Brightfield, 40× oil-immersion objective. Bone marrow aspirate smear. Field centered on one cell — 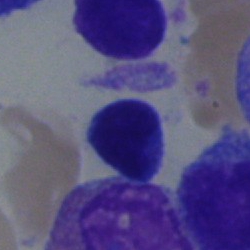

The cell shown is a lymphocyte.